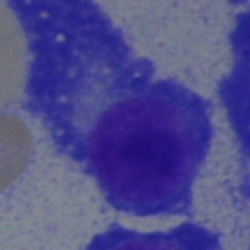
Specimen: bone marrow aspirate smear.
Classification: plasma cell.
Lineage: lymphoid.